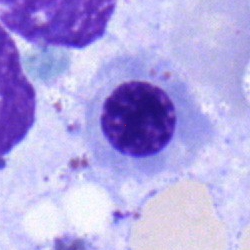 Bone marrow aspirate smear, cell at the center — nucleated red cell.